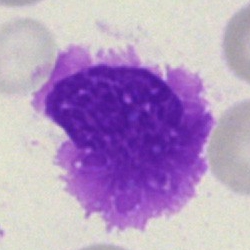
Cell type: artefact.